Bone marrow smear; 250×250:
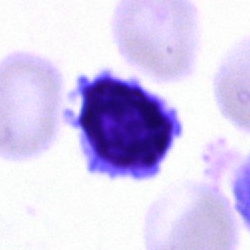This is a lymphocyte.